40× objective, oil immersion. Bone marrow smear. 250×250:
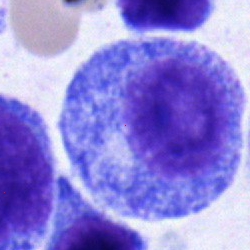

Promyelocyte.